Bone marrow smear.
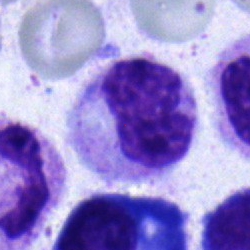

The morphological class is band-form neutrophil.